Image size 250×250. Bone marrow smear:
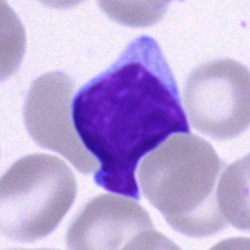 Morphology consistent with a lymphocyte.